Bone marrow smear: 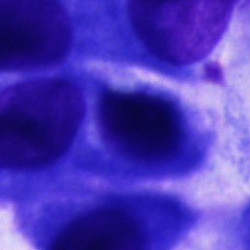Q: What is shown here?
A: This is a cell not matching the other categories.